Bone marrow aspirate smear
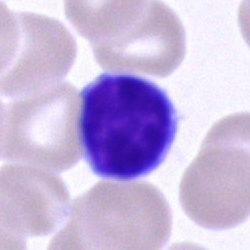 Cell type: lymphocyte.